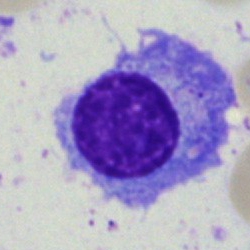Q: What type of cell is this?
A: A plasma cell.